Peripheral blood smear; 100× oil immersion, 14.14 px/µm; Romanowsky stain:
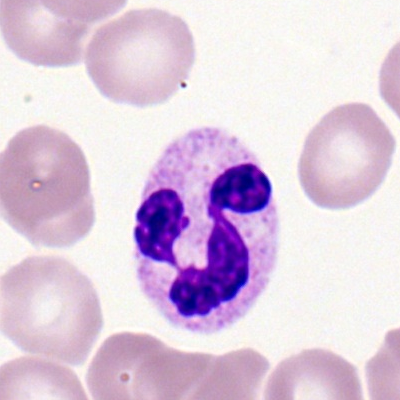

Neutrophil (segmented).